Bone marrow aspirate smear:
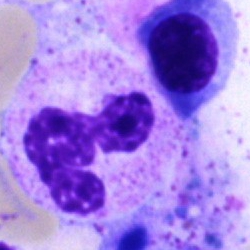Showing a segmented neutrophil.